Brightfield, 40× oil-immersion objective. Bone marrow smear
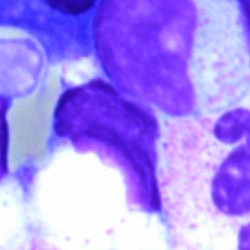 Cell — artifact.